Bone marrow smear — 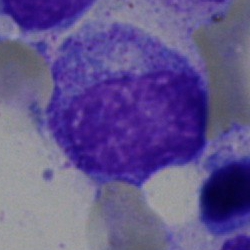Impression — progranulocyte.